250×250 px. Bone marrow smear: 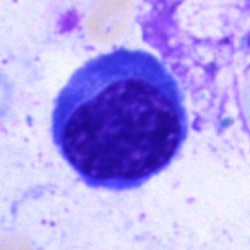Specimen: bone marrow smear.
Cell: erythroblast.
Lineage: erythroid.